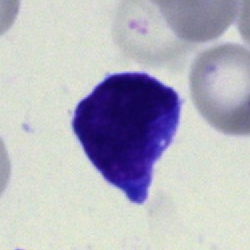Specimen: bone marrow aspirate smear.
Cell: blast.